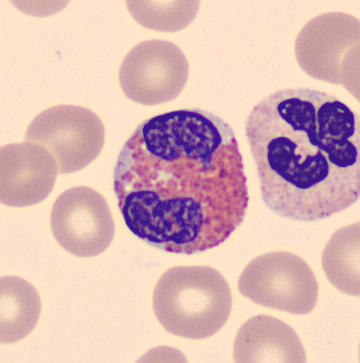Showing an eosinophilic granulocyte.

Image: Peripheral blood smear.